MGG-stained · bone marrow aspirate smear:
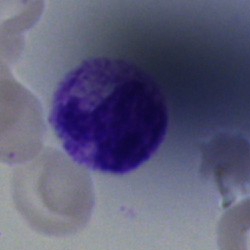A segmented neutrophil.